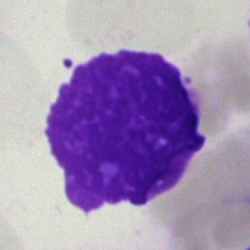The cell shown is an artefact.